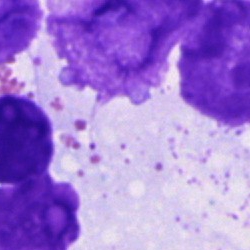 Q: What is shown here?
A: It is an artefact.